Bone marrow aspirate smear; 40× objective, oil immersion: 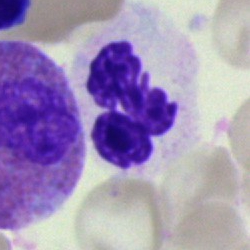

Q: What is shown here?
A: This is a neutrophil (segmented).